40× oil immersion. Bone marrow aspirate smear — 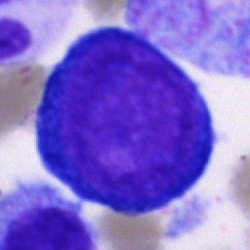Pronormoblast.